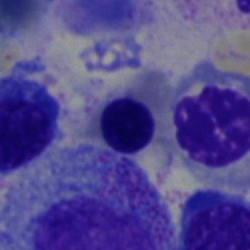
Q: What is the morphological classification of this cell?
A: Nucleated red cell.